250 by 250 pixels; field centered on one cell; bone marrow aspirate smear:
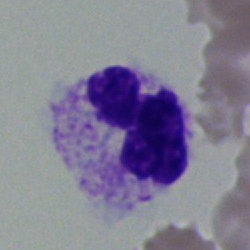

The cell shown is a segmented neutrophil.